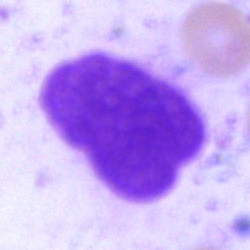
{"cell_type": "artefact"}